Bone marrow smear.
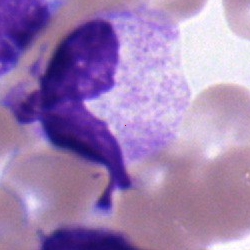Segmented neutrophil.